250×250 px · bone marrow aspirate smear — 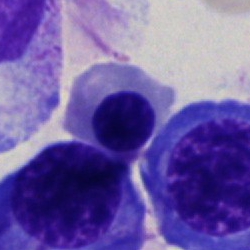
Showing a nucleated red blood cell.